Bone marrow smear — 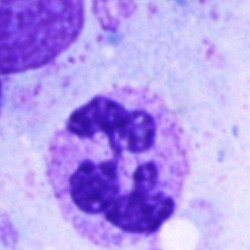

Specimen: bone marrow smear.
Classification: neutrophil (segmented).
Lineage: myeloid.